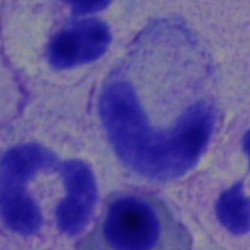

Specimen: bone marrow smear.
Classification: band neutrophil.